Bone marrow aspirate smear:
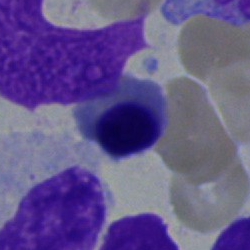 Impression — normoblast.